MGG-stained; cropped around one cell; bone marrow smear — 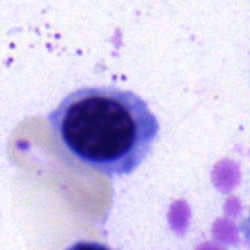

Cell: erythroblast.